May-Grünwald-Giemsa/Pappenheim stain; bone marrow smear
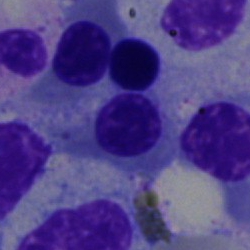 The cell type is normoblast.